250 by 250 pixels; bone marrow smear
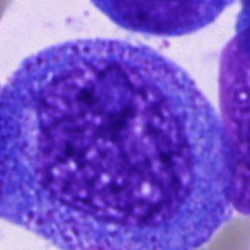Q: What type of cell is this?
A: It is a promyelocyte.